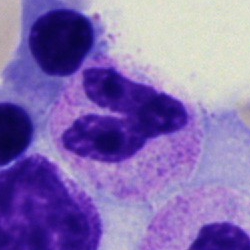Cell at the center identified as a polymorphonuclear neutrophil.